250 by 250 pixels; brightfield, 40× oil-immersion objective; bone marrow aspirate smear.
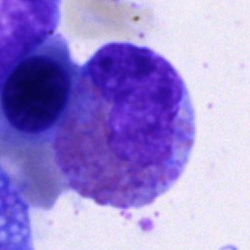
Classification: eosinophilic granulocyte.